Bone marrow aspirate smear: 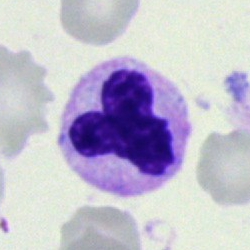 Q: What type of cell is this?
A: This is a polymorphonuclear neutrophil.